Bone marrow aspirate smear. 250×250 px:
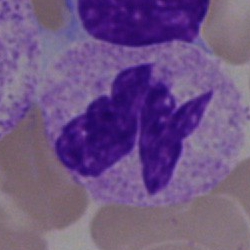Segmented neutrophil.